Romanowsky-type stain; M8 digital microscope (Precipoint), 100× oil immersion; peripheral blood film.
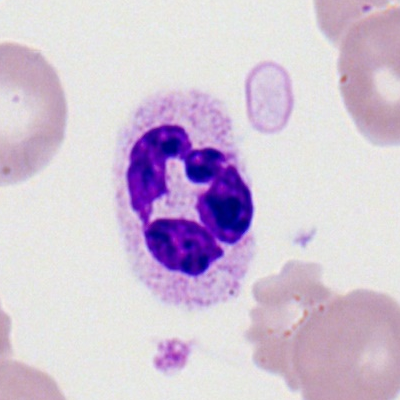Cell type: segmented neutrophil.